Bone marrow smear: 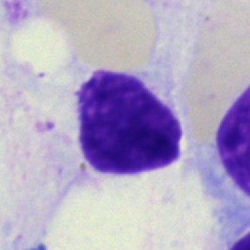 Artifact.